250×250. Bone marrow smear — 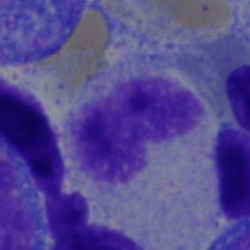Morphology — band neutrophil.